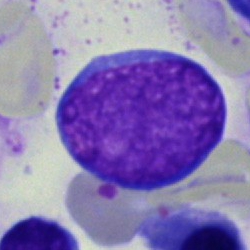 Cell = proerythroblast.